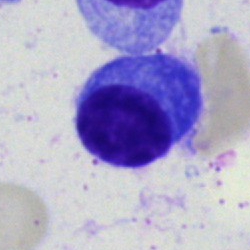 {"cell_type": "plasma cell"}